May-Grünwald-Giemsa stain. Bone marrow aspirate smear
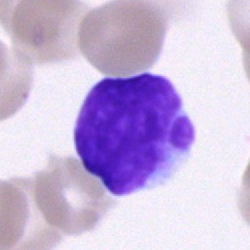

Cell: lymphocyte.